Bone marrow smear — 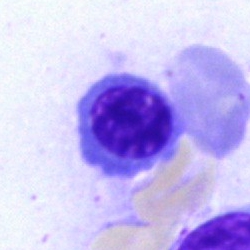
The cell type is normoblast.